250 by 250 pixels; bone marrow aspirate smear:
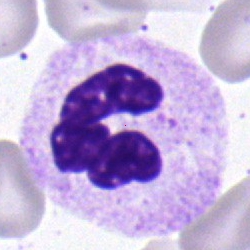 Classification: polymorphonuclear neutrophil.